Bone marrow aspirate smear · MGG-stained.
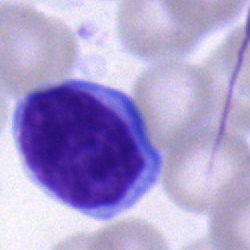

Morphological class = lymphocyte.